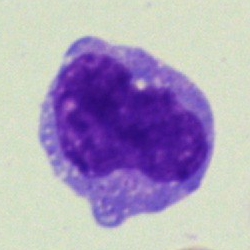 The cell shown is a monocyte.